Bone marrow smear; 250×250.
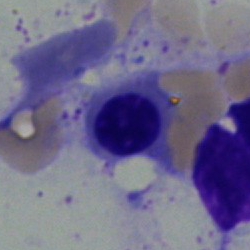

Normoblast.